Bone marrow aspirate smear — 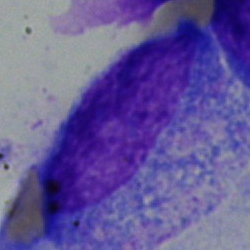
Promyelocyte.